250×250 px; bone marrow aspirate smear; MGG-stained — 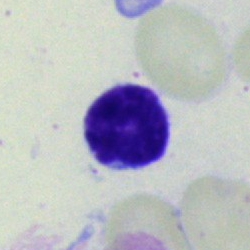
This is a lymphocyte.